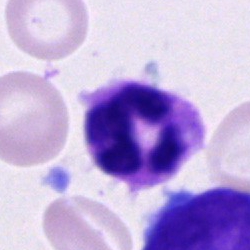

Cell = segmented neutrophil.